Bone marrow aspirate smear — 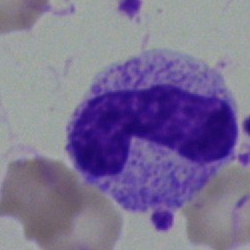 Morphology consistent with a stab cell.